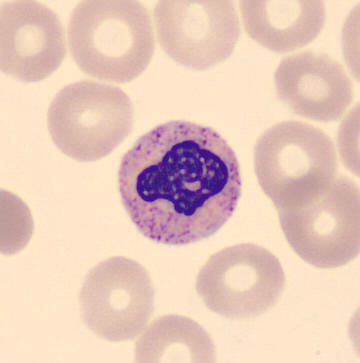
Morphology consistent with a band neutrophil.
Peripheral blood film.